Bone marrow smear.
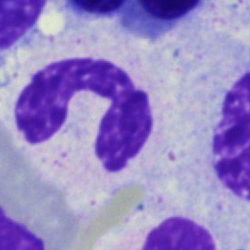 Cell at the center identified as a neutrophil (band).